Bone marrow smear.
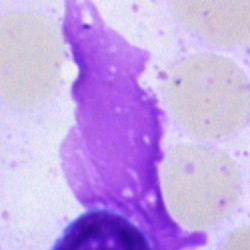 Artifact.